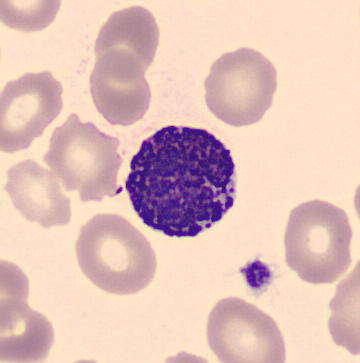 Morphological class: basophil.
Peripheral blood smear; May-Grünwald-Giemsa-stained.